250×250 px; bone marrow aspirate smear.
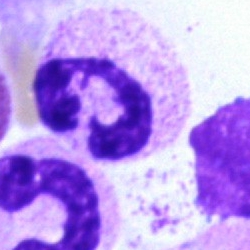Q: What is shown here?
A: It is a polymorphonuclear neutrophil.